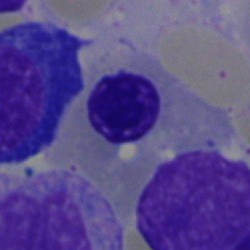{"cell_type": "erythroblast", "lineage": "erythroid"}